Bone marrow aspirate smear: 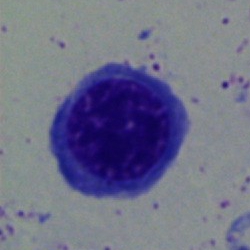Cell: nucleated red blood cell.